Bone marrow smear
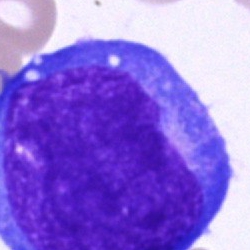Classification — blast.